Bone marrow smear; Pappenheim-stained; cell of interest centered in the field:
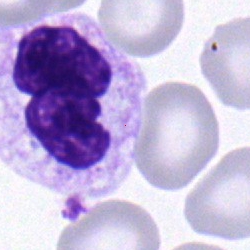

The cell shown is a neutrophil (band).